Bone marrow aspirate smear.
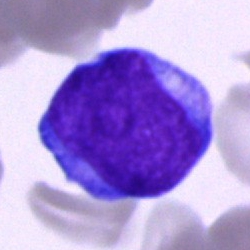Q: What type of cell is this?
A: Blast.